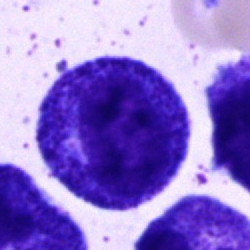 Cell = promyelocyte.